May-Grünwald-Giemsa/Pappenheim stain · bone marrow aspirate smear.
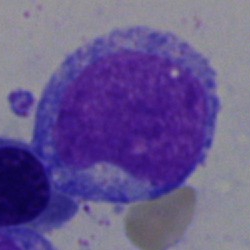

Cell type: progranulocyte.